Field centered on one cell · bone marrow smear: 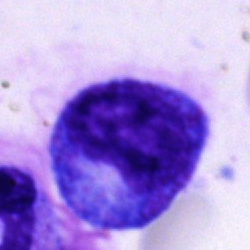
Cell — promyelocyte.